Bone marrow aspirate smear:
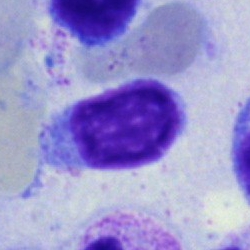 Morphology — lymphocyte.